Bone marrow aspirate smear.
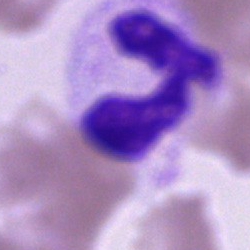
Q: Which cell type is shown here?
A: A segmented neutrophil.